Cropped around one cell · 400×400 px · peripheral blood smear
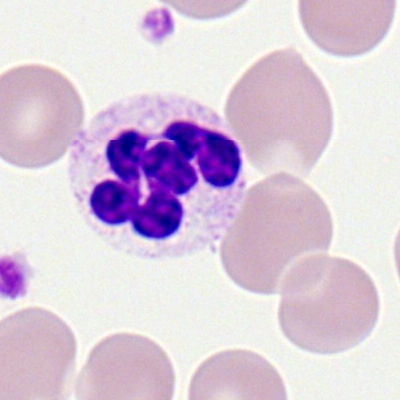Showing a neutrophil (segmented).